Peripheral blood film.
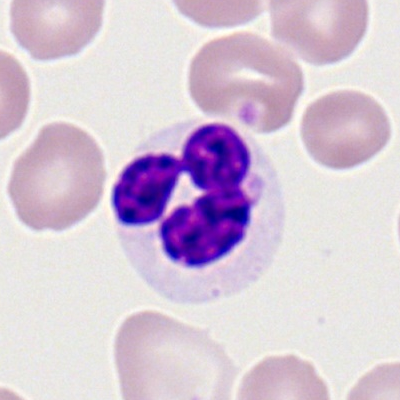The cell shown is a polymorphonuclear neutrophil.